Bone marrow smear
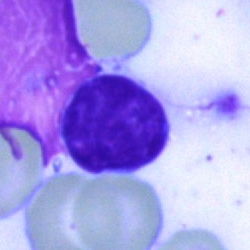This is a lymphocyte.